400×400. Peripheral blood smear. Romanowsky-type stain.
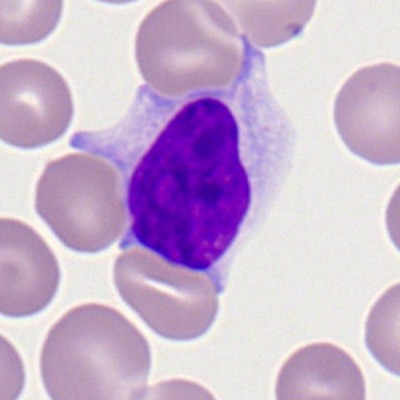

Cell type: typical lymphocyte.